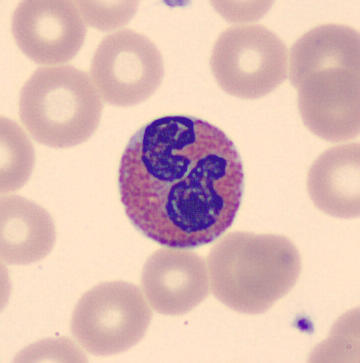
Acquisition: Peripheral blood smear.
Q: Which cell type is shown here?
A: Eosinophil.